Bone marrow aspirate smear:
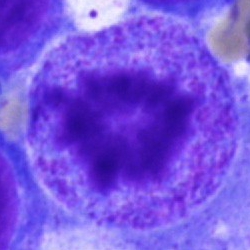
Classification: progranulocyte.